Bone marrow smear — 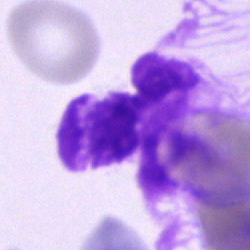
Q: What is shown here?
A: This is an artefact.